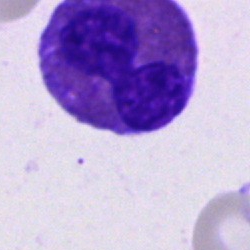

Q: What type of cell is this?
A: Eosinophil.